Bone marrow smear; brightfield microscopy, 40× oil immersion.
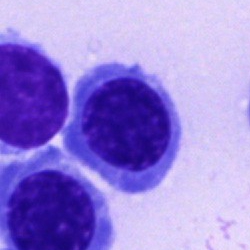

Specimen: bone marrow aspirate smear.
Cell: normoblast.
Lineage: erythroid.